Bone marrow smear: 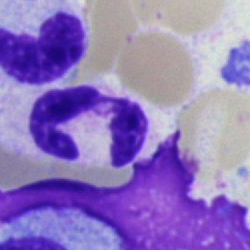 Morphology → polymorphonuclear neutrophil.